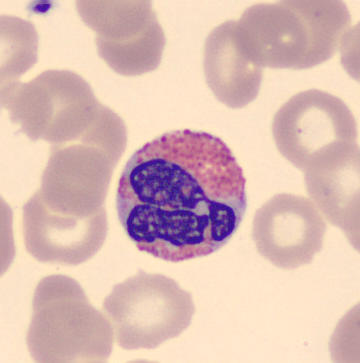The morphological class is eosinophilic granulocyte.